Romanowsky-stained · peripheral blood film · 400 by 400 pixels: 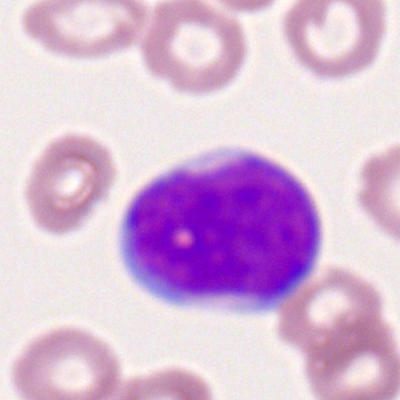Classification: myeloid blast.